Bone marrow smear: 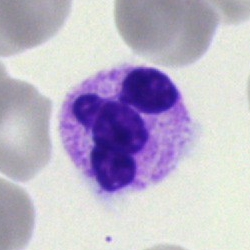 The cell shown is a polymorphonuclear neutrophil.